Romanowsky-type stain. Image size 400×400. Peripheral blood film: 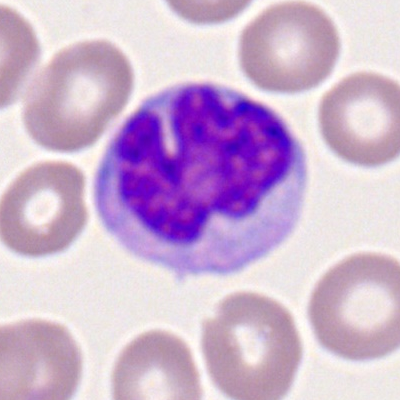

Q: Which cell type is shown here?
A: This is a monocyte.